Field centered on one cell. Romanowsky stain. Peripheral blood film:
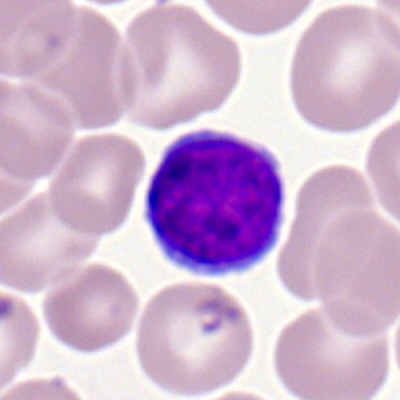
Q: Identify the cell.
A: It is a typical lymphocyte.